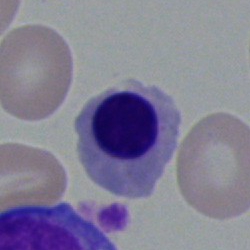Bone marrow aspirate smear, cell at the center — nucleated red cell.